Bone marrow aspirate smear · May-Grünwald-Giemsa/Pappenheim stain — 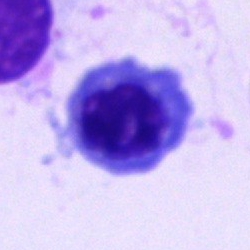 This is a nucleated red cell.